250×250 px. Bone marrow aspirate smear.
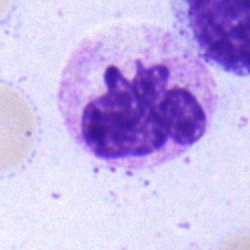 Impression — segmented neutrophil.